250×250 px. Bone marrow aspirate smear: 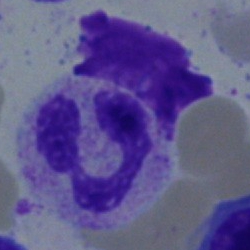

Q: Identify the cell.
A: It is a segmented neutrophil.